Image size 250×250; bone marrow aspirate smear; 40× oil immersion: 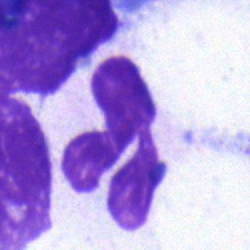 Classification = segmented neutrophil.